Peripheral blood smear: 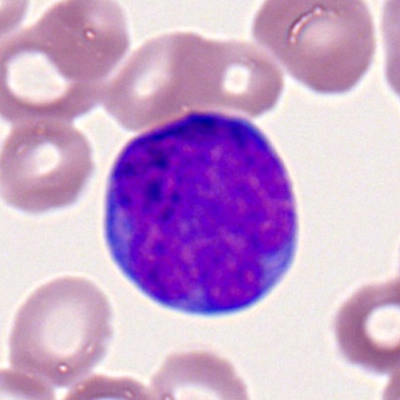

Cell type = myeloblast.